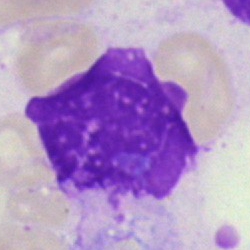
The morphological class is artefact.